Bone marrow aspirate smear: 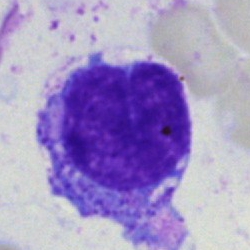
Cell type = lymphocyte.